Bone marrow aspirate smear. Image size 250×250 — 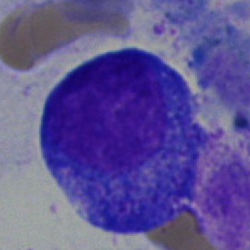
Showing a progranulocyte.